Bone marrow smear; 250×250
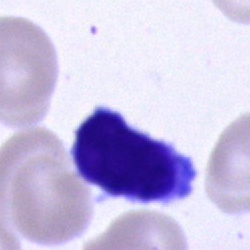Lymphocyte.